Bone marrow smear: 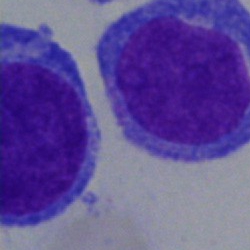
Morphology consistent with a blast cell.